Bone marrow aspirate smear.
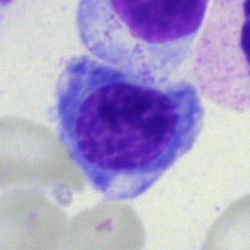

Q: Identify the cell.
A: This is a normoblast.